Bone marrow smear: 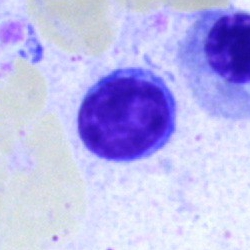Q: What type of cell is this?
A: Lymphocyte.